250 by 250 pixels; bone marrow aspirate smear:
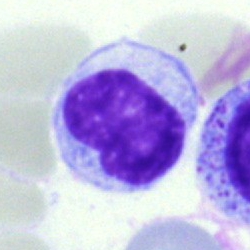
{"cell_type": "metamyelocyte"}